Bone marrow aspirate smear.
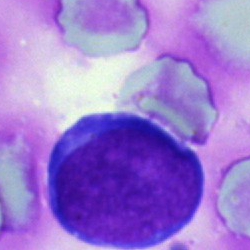
The cell shown is a proerythroblast.